Bone marrow aspirate smear · cell of interest centered in the field
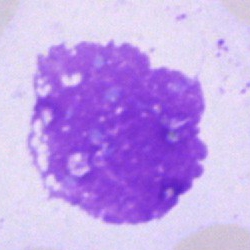Morphology consistent with an artifact.